Pappenheim-stained; 250 by 250 pixels; bone marrow aspirate smear
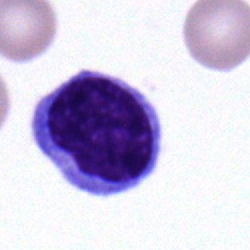 Lymphocyte.